Bone marrow smear. May-Grünwald-Giemsa/Pappenheim stain. 250×250 px
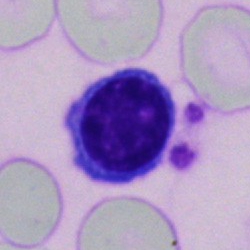Q: What type of cell is this?
A: A lymphocyte.